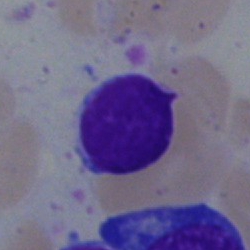 A lymphocyte.